Brightfield, 40× oil-immersion objective · bone marrow smear: 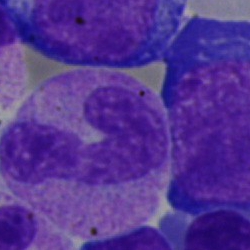 Showing a neutrophil (band).